Bone marrow smear · 40× objective, oil immersion
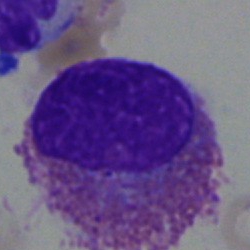Q: What is the morphological classification of this cell?
A: This is an eosinophilic granulocyte.